Bone marrow aspirate smear — 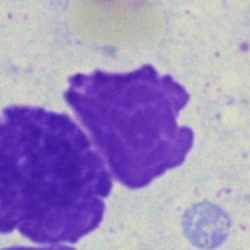
{"cell_type": "artefact"}